Bone marrow aspirate smear · 250×250:
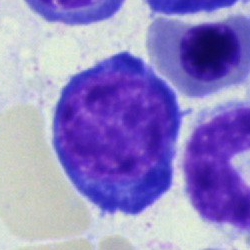 Showing a normoblast.